Bone marrow smear — 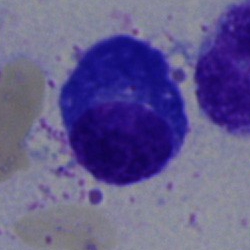 Morphology → plasmacyte.